Bone marrow smear: 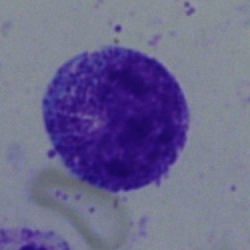
Q: What type of cell is this?
A: This is a myelocyte.